Bone marrow smear — 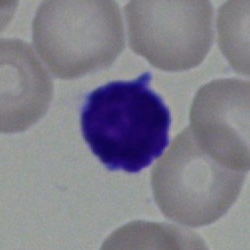The classification is lymphocyte.